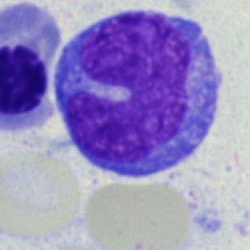

Cell = monocyte.